Bone marrow smear: 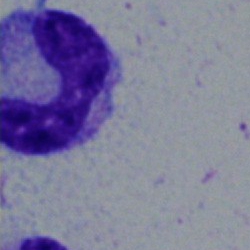Specimen: bone marrow aspirate smear.
Morphological class: stab cell.
Lineage: myeloid.